Bone marrow aspirate smear. Brightfield microscopy, 40× oil immersion. Cell of interest centered in the field.
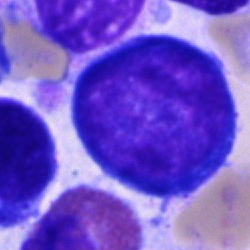Pronormoblast.